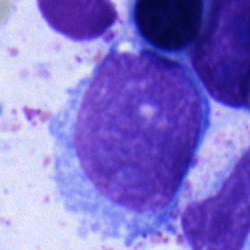

Classification: blast.